Bone marrow aspirate smear. May-Grünwald-Giemsa stain.
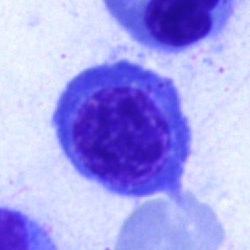
A nucleated red blood cell.